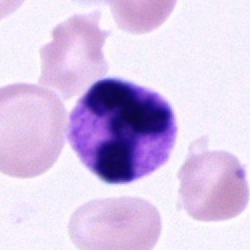
Bone marrow aspirate smear, cell at the center — neutrophil (segmented).